Bone marrow smear:
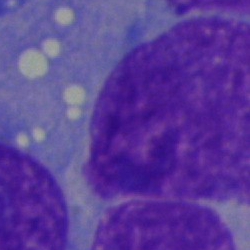
Blast cell.